Bone marrow smear
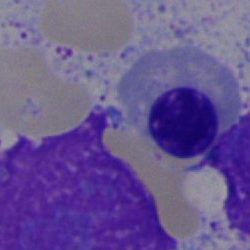

Classification: normoblast.